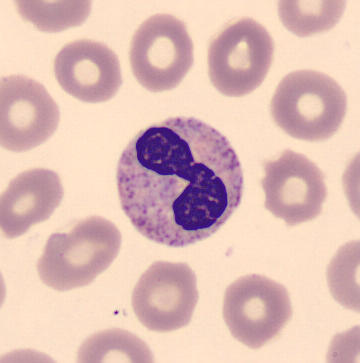Impression → stab cell.